Bone marrow aspirate smear:
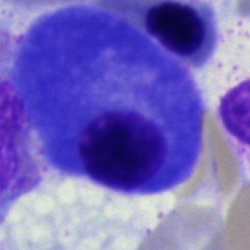

Q: What is the morphological classification of this cell?
A: This is a plasmacyte.